Peripheral blood film — 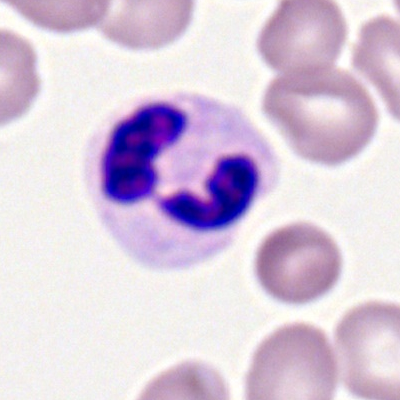 Q: What cell is this?
A: Neutrophil (segmented).